Peripheral blood smear.
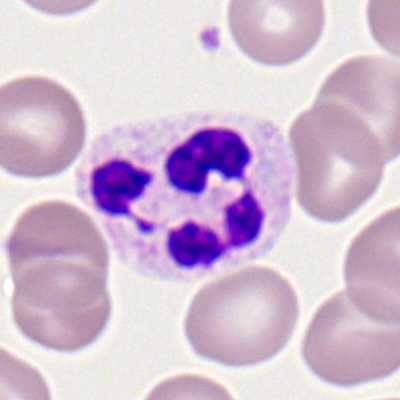A neutrophil (segmented).